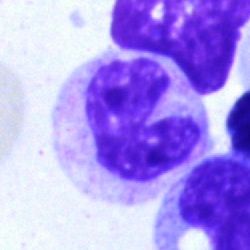Classification = neutrophil (band).